Single-cell crop. Bone marrow smear:
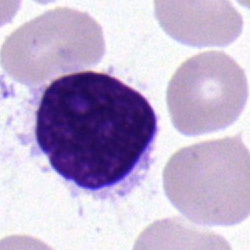{"cell_type": "lymphocyte", "lineage": "lymphoid"}